Bone marrow aspirate smear; May-Grünwald-Giemsa/Pappenheim stain:
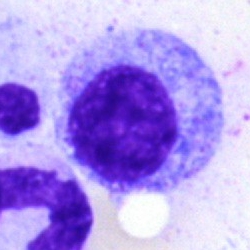

Impression — promyelocyte.